MGG-stained · bone marrow aspirate smear: 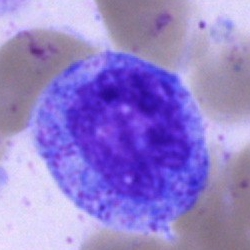

Morphology → promyelocyte.